Bone marrow aspirate smear — 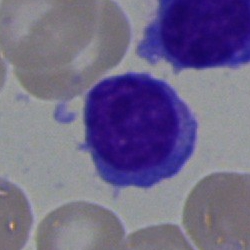

Q: Which cell type is shown here?
A: A plasma cell.